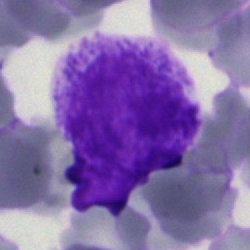

The cell shown is an artefact.